Bone marrow aspirate smear. 250×250. Field centered on one cell: 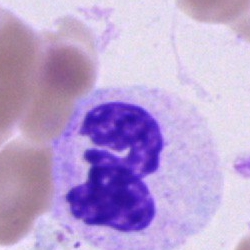Q: What type of cell is this?
A: A neutrophil (segmented).